Bone marrow smear.
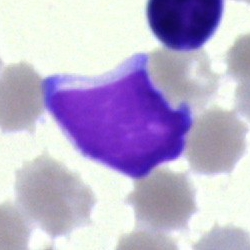 Cell = lymphocyte.